Field centered on one cell; bone marrow aspirate smear — 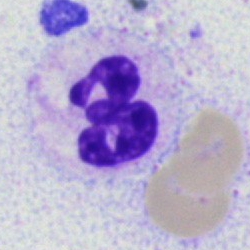

Specimen: bone marrow aspirate smear.
Cell: segmented neutrophil.